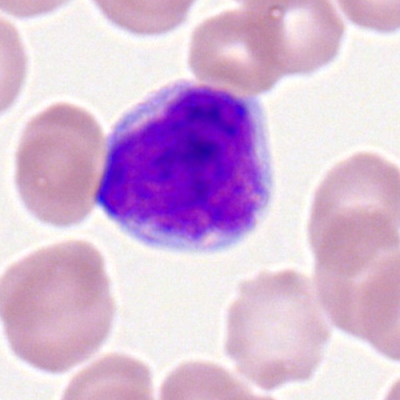 This is a myeloid blast.